250×250 px. Bone marrow aspirate smear
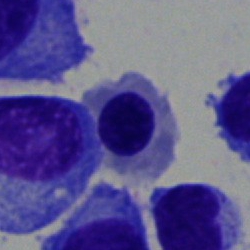Showing a nucleated red cell.